Field centered on one cell. Brightfield microscopy, 40× oil immersion. Bone marrow smear — 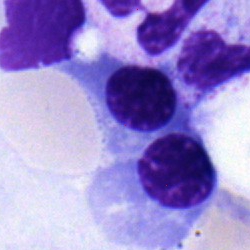

Morphological class: nucleated red cell.